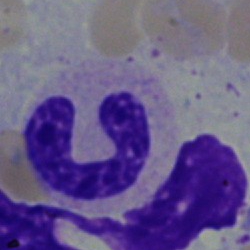

The classification is band neutrophil.